Peripheral blood film — 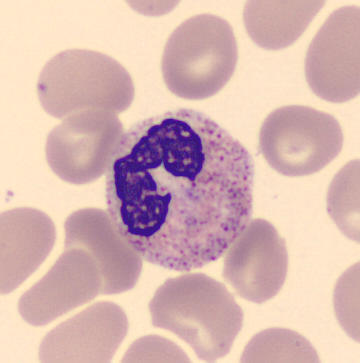

Specimen: peripheral blood smear.
Cell type: band-form neutrophil.